Bone marrow aspirate smear: 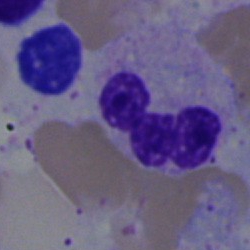Impression → polymorphonuclear neutrophil.